Peripheral blood smear: 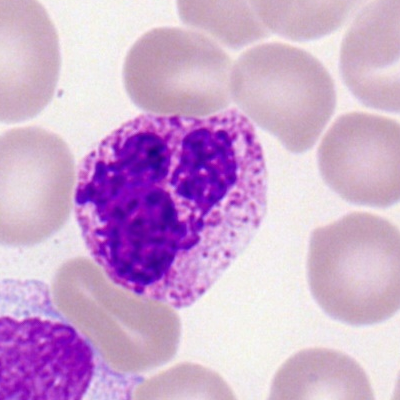 This is a basophilic granulocyte.